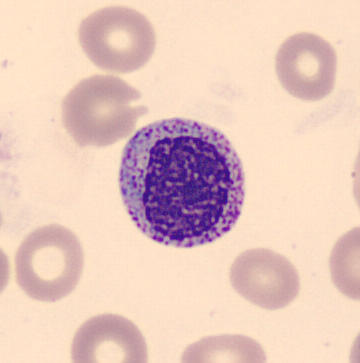 Morphology → myelocyte.